Peripheral blood film
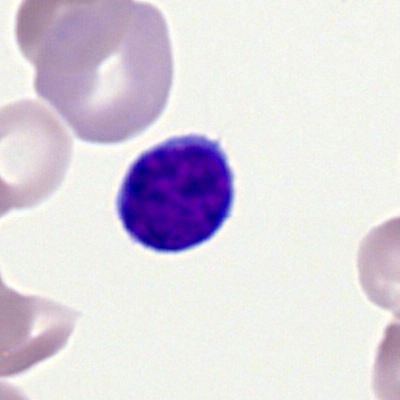

Showing a typical lymphocyte.